Bone marrow smear — 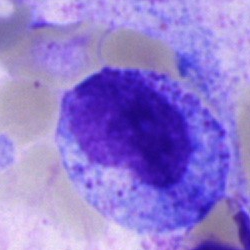{"cell_type": "progranulocyte"}